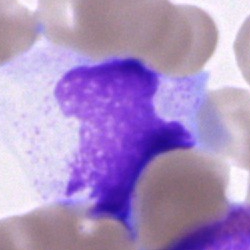
Q: What is shown here?
A: An artefact.